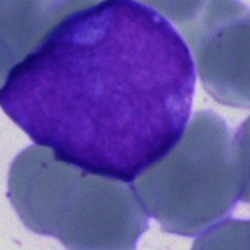 Showing a blast.